Field centered on one cell; bone marrow aspirate smear
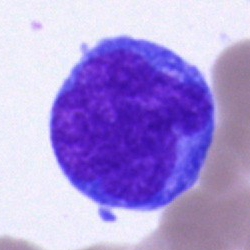Q: What type of cell is this?
A: It is a blast.